Peripheral blood smear: 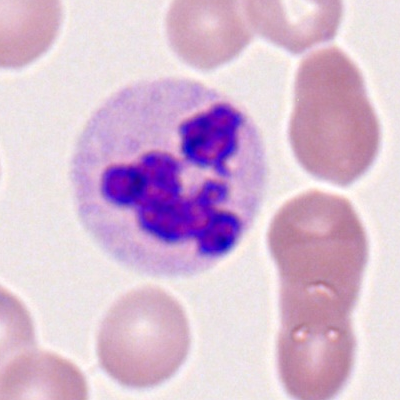
Impression → polymorphonuclear neutrophil.